Bone marrow smear
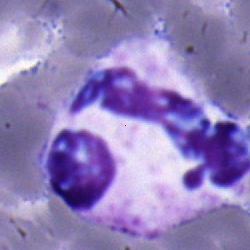Segmented neutrophil.